40× objective, oil immersion · bone marrow aspirate smear: 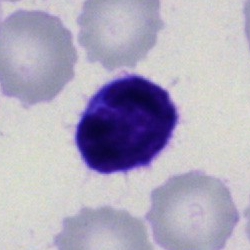The cell shown is a lymphocyte.